Peripheral blood film — 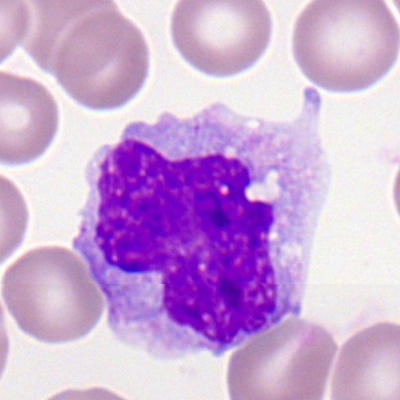
Showing a monocyte.